Bone marrow smear — 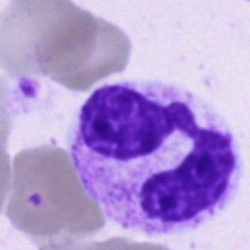Q: Which cell type is shown here?
A: A polymorphonuclear neutrophil.